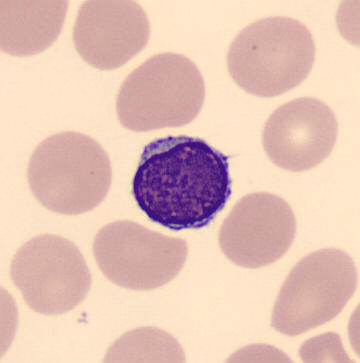

Lymphocyte.

Image: Peripheral blood film.